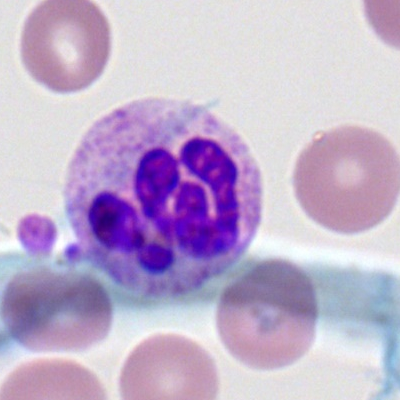 A segmented neutrophil.